40× objective, oil immersion · single-cell crop · bone marrow aspirate smear: 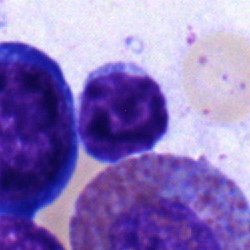 A lymphocyte.